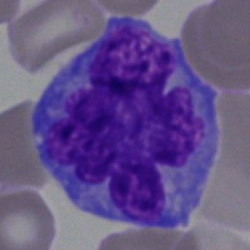
Morphology — blast cell.